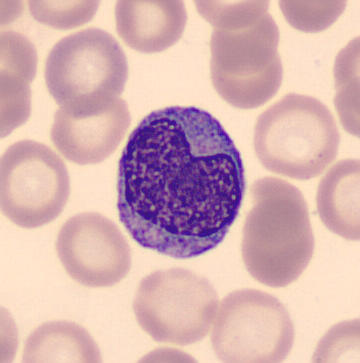
The cell shown is a monocyte.